Bone marrow smear. 250×250: 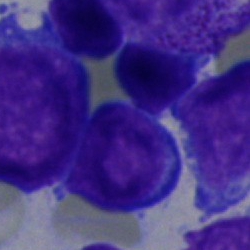
Morphology consistent with a blast.